Bone marrow smear. Brightfield microscopy, 40× oil immersion. 250×250 px.
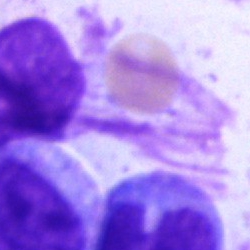Artefact.